Cell of interest centered in the field · bone marrow aspirate smear.
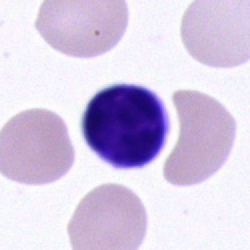Cell at the center identified as a lymphocyte.